Bone marrow smear: 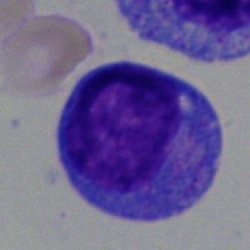

Blast.